Field centered on one cell. Romanowsky-type stain. Peripheral blood smear.
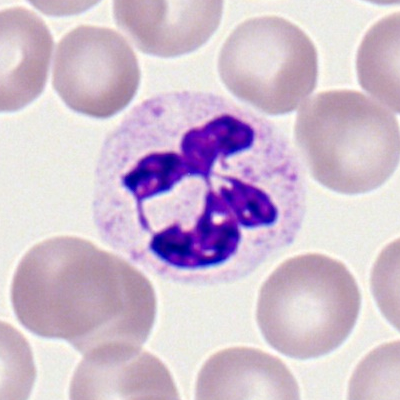
Specimen: peripheral blood smear.
Morphological class: polymorphonuclear neutrophil.
Lineage: myeloid.